Brightfield, 40× oil-immersion objective; bone marrow smear; MGG-stained.
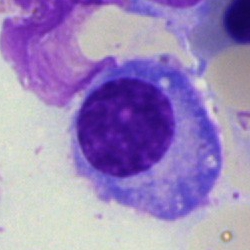{"cell_type": "plasmacyte"}